Bone marrow smear:
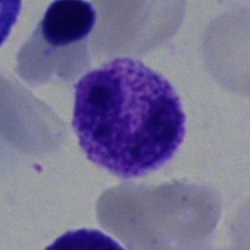Q: Which cell type is shown here?
A: It is a neutrophil (band).